Bone marrow smear — 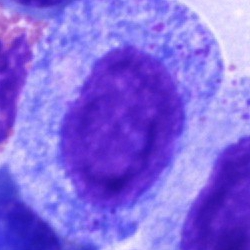
Impression — progranulocyte.